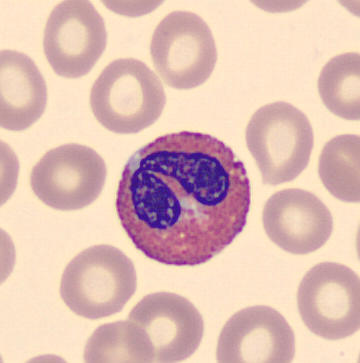
Classification — eosinophilic granulocyte.
Preparation: Peripheral blood film.